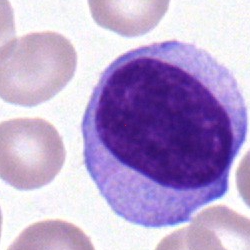

Cell = lymphocyte.